Bone marrow aspirate smear:
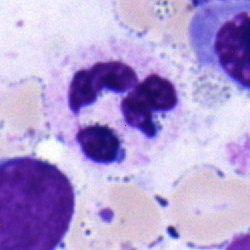 Cell type: segmented neutrophil.